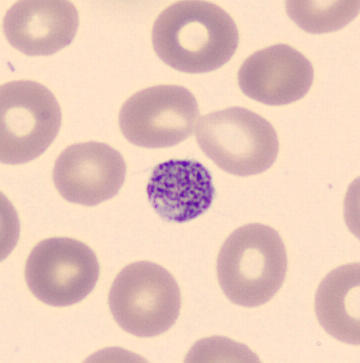 Q: What is this?
A: Thrombocyte. Imaged on a CellaVision DM96 analyser. MGG-stained. Peripheral blood smear.